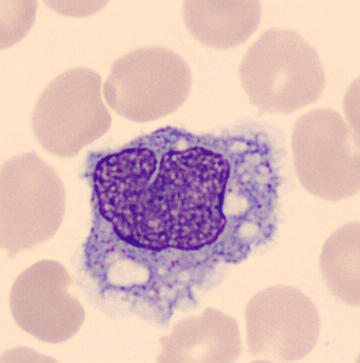 Q: What is the morphological classification of this cell?
A: Monocyte.